Bone marrow smear — 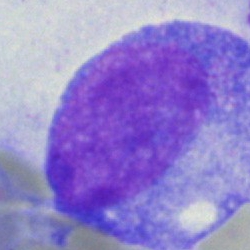

Q: What type of cell is this?
A: A progranulocyte.